Bone marrow aspirate smear.
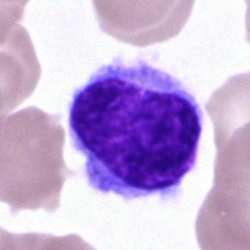

Specimen: bone marrow aspirate smear.
Classification: hairy cell.
Lineage: lymphoid.